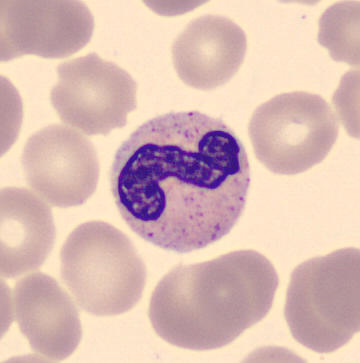
Showing a stab cell. Peripheral blood smear.